MGG-stained; bone marrow smear
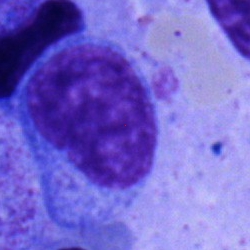

The cell type is blast cell.